Pappenheim-stained; bone marrow smear
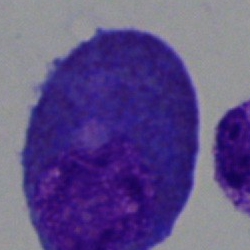

Classification: unidentifiable cell.